Bone marrow smear.
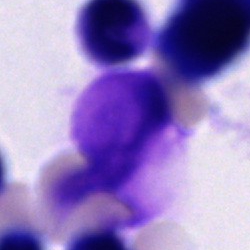

Cell = unidentifiable cell.